Bone marrow aspirate smear: 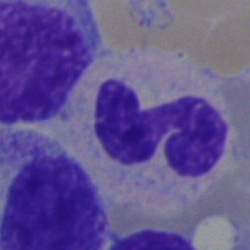
Showing a stab cell.